Bone marrow smear · 250×250 px — 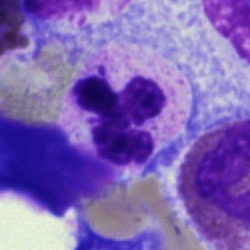Q: Identify the cell.
A: Segmented neutrophil.